Bone marrow smear. Image size 250×250. May-Grünwald-Giemsa stain — 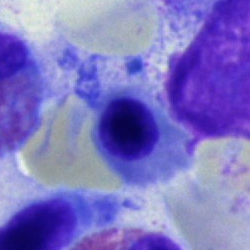 Q: Identify the cell.
A: Nucleated red blood cell.